Bone marrow smear.
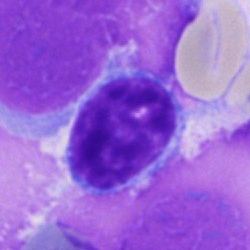

Q: What is shown here?
A: This is a lymphocyte.